Bone marrow smear.
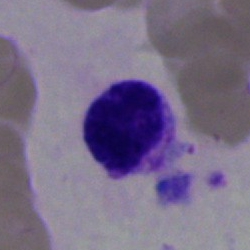
Morphology consistent with a basophil.